Bone marrow aspirate smear — 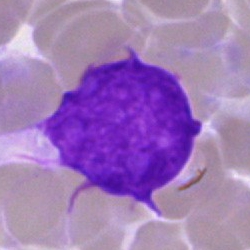

Classification — artifact.